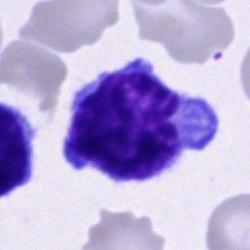
Showing a lymphocyte.